Bone marrow smear. May-Grünwald-Giemsa/Pappenheim stain
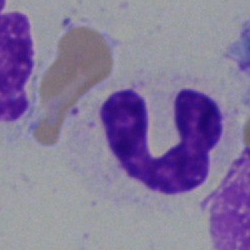Stab cell.